May-Grünwald-Giemsa/Pappenheim stain · bone marrow aspirate smear.
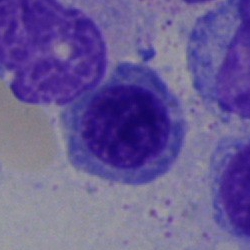Morphological class = nucleated red blood cell.